Bone marrow aspirate smear.
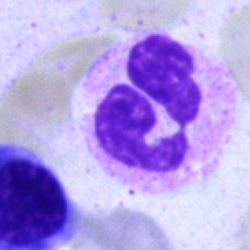This is a neutrophil (segmented).